Image size 400×400; peripheral blood film; Romanowsky-stained: 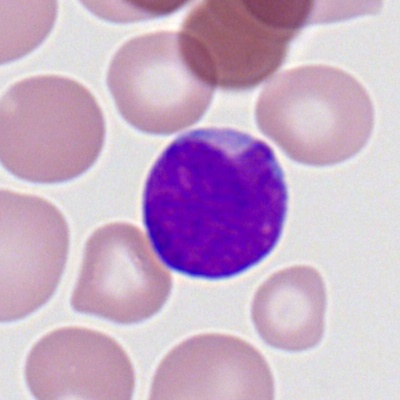
Morphology consistent with a myeloid blast.